Bone marrow smear — 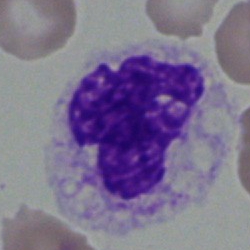Specimen: bone marrow aspirate smear.
Cell: polymorphonuclear neutrophil.
Lineage: myeloid.